Bone marrow aspirate smear — 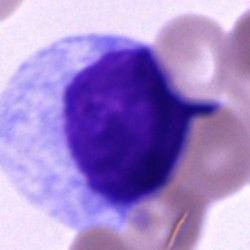
Morphological class: progranulocyte.